Image size 250×250. Brightfield, 40× oil-immersion objective. Bone marrow smear.
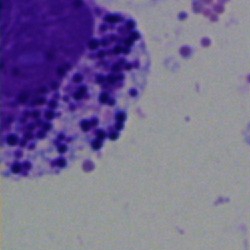Specimen: bone marrow smear.
Cell type: basophil.